Single-cell crop · bone marrow aspirate smear · MGG-stained — 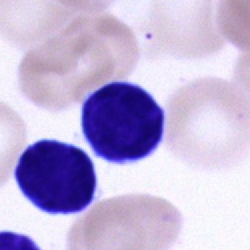

Morphology consistent with a lymphocyte.